40× oil immersion. Bone marrow smear:
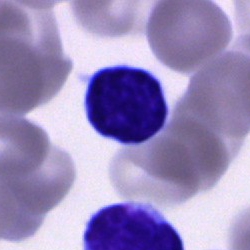

Specimen: bone marrow aspirate smear.
Cell: lymphocyte.
Lineage: lymphoid.